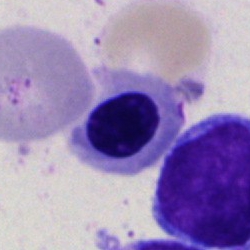

Q: What is the morphological classification of this cell?
A: Erythroblast.